Bone marrow aspirate smear. 250×250 — 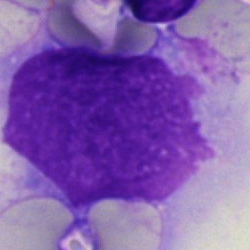Cell at the center identified as an artefact.